Bone marrow aspirate smear. Cropped around one cell — 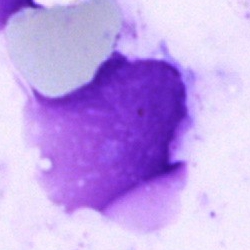

Morphology — artefact.